Single-cell crop; bone marrow smear: 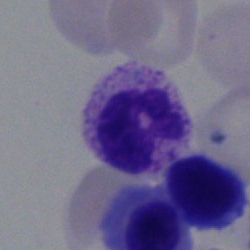Specimen: bone marrow smear.
Cell: neutrophil (segmented).
Lineage: myeloid.